Cell of interest centered in the field; bone marrow smear.
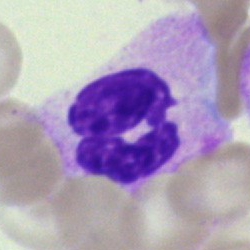

Morphological class = polymorphonuclear neutrophil.